Bone marrow aspirate smear — 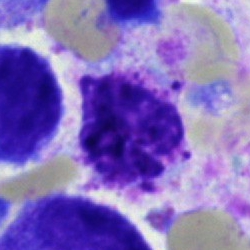

This is an artefact.